Bone marrow smear
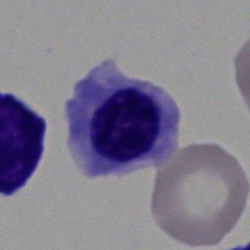Showing a nucleated red blood cell.